Bone marrow smear.
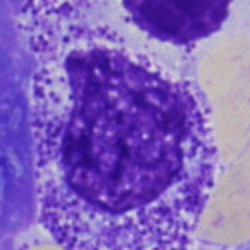Q: What is shown here?
A: A metamyelocyte.